Bone marrow smear:
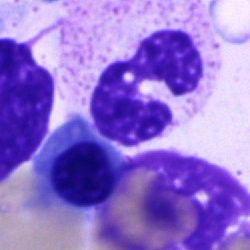 Morphology — polymorphonuclear neutrophil.